May-Grünwald-Giemsa stain. 40× objective, oil immersion. Bone marrow smear.
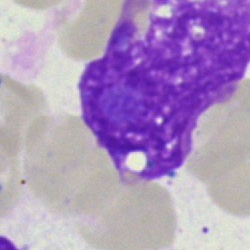 Q: What is shown here?
A: This is an artifact.